Single-cell crop. Bone marrow aspirate smear:
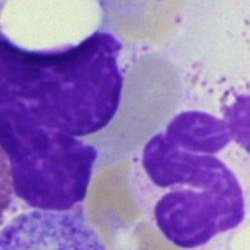

Morphological class = artefact.